Bone marrow aspirate smear — 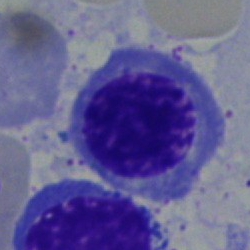
Showing a nucleated red cell.